Bone marrow smear
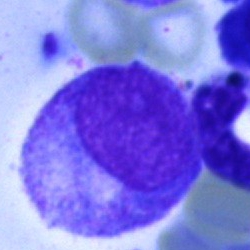Showing a promyelocyte.